Bone marrow aspirate smear: 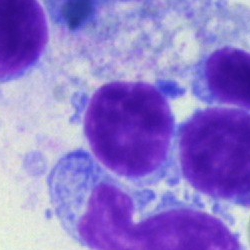Showing a lymphocyte.